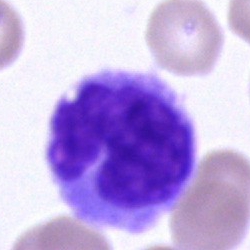Q: Which cell type is shown here?
A: Monocyte.